Peripheral blood smear — 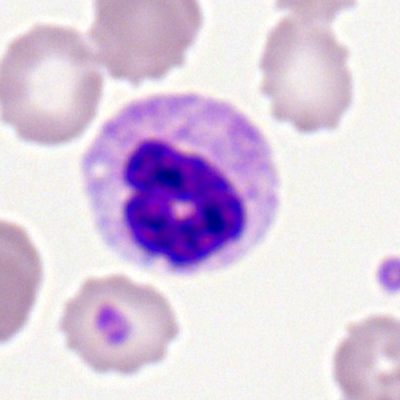

Cell type = neutrophil (segmented).